Bone marrow smear.
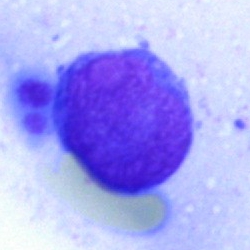

The morphological class is blast.